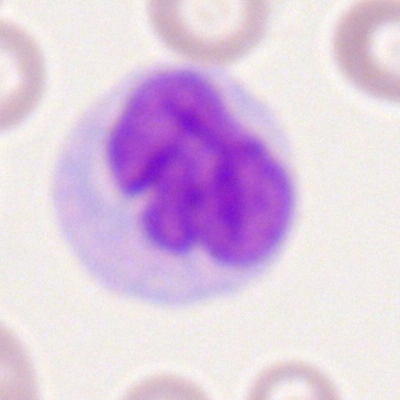 A monocyte on a peripheral blood smear.